Cropped around one cell. 40× objective, oil immersion. Bone marrow smear
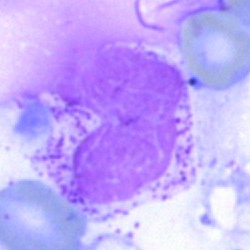Cell at the center identified as an artefact.